Pappenheim-stained; bone marrow smear: 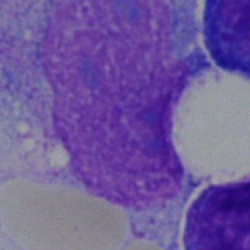

Impression → artefact.